May-Grünwald-Giemsa/Pappenheim stain; bone marrow aspirate smear: 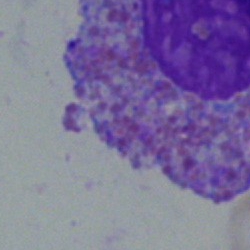Specimen: bone marrow aspirate smear.
Cell type: eosinophil.